Bone marrow smear: 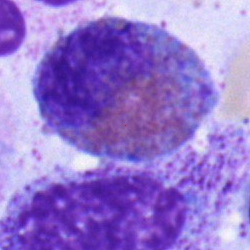 The cell shown is an eosinophilic granulocyte.